Brightfield, 40× oil-immersion objective · 250×250 px · bone marrow smear
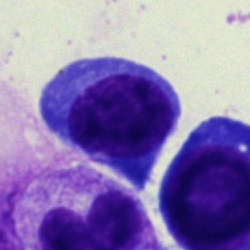

Classification = nucleated red cell.